250×250 · bone marrow aspirate smear:
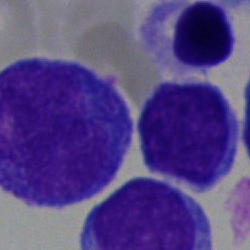
Specimen: bone marrow smear.
Cell type: blast.